Bone marrow smear. 250 by 250 pixels:
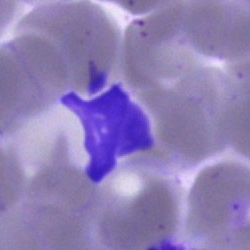 Morphology → artifact.